May-Grünwald-Giemsa/Pappenheim stain; bone marrow smear — 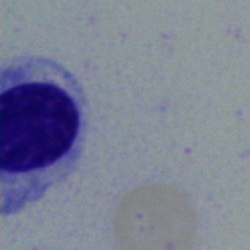
Q: Identify the cell.
A: This is an erythroblast.